MGG-stained; bone marrow aspirate smear; cropped around one cell:
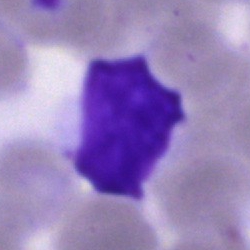 Q: What is shown here?
A: This is an artefact.